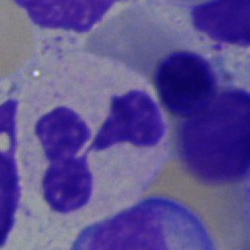Specimen: bone marrow aspirate smear.
Classification: neutrophil (segmented).
Lineage: myeloid.